Image size 250×250 · single-cell crop · bone marrow smear
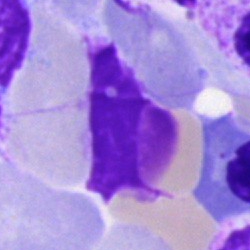An artefact.